Peripheral blood smear; 100× oil immersion: 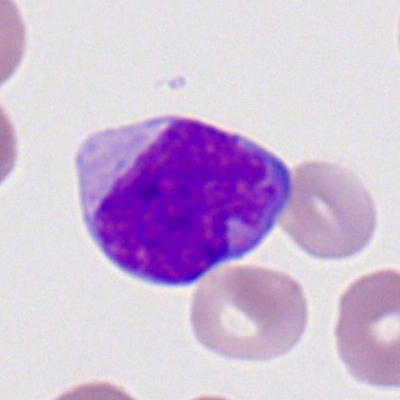Myeloid blast.